40× objective, oil immersion · 250×250 px · bone marrow aspirate smear
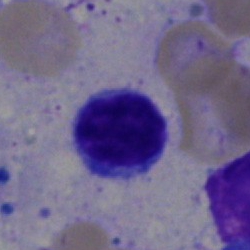Cell type — lymphocyte.